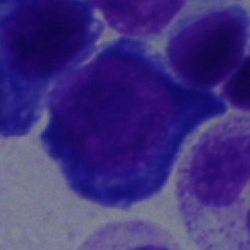 The cell type is proerythroblast.